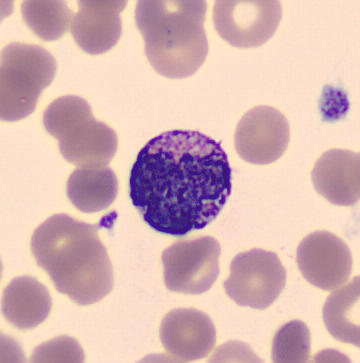
Q: What is this?
A: Basophilic granulocyte.

Preparation: May-Grünwald-Giemsa-stained; peripheral blood smear.